Bone marrow aspirate smear · 250×250 px · brightfield, 40× oil-immersion objective:
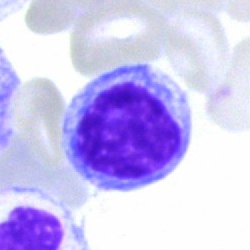

Cell: lymphocyte.